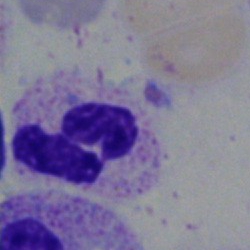
Morphology consistent with a polymorphonuclear neutrophil.